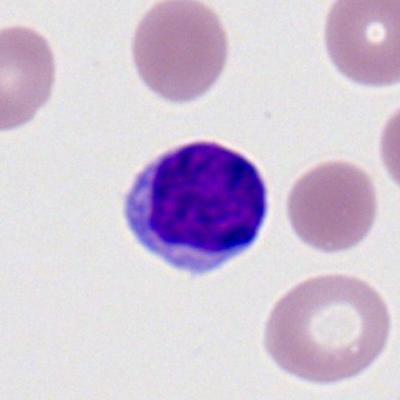

Morphological class — typical lymphocyte.